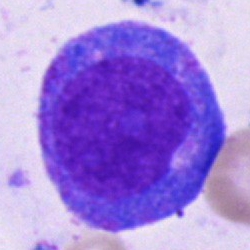
Morphology consistent with a promyelocyte.